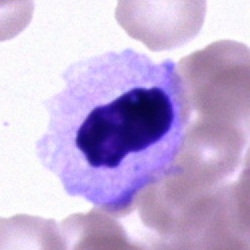

Specimen: bone marrow aspirate smear.
Classification: artefact.